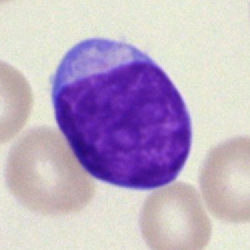Morphological class: blast.